Bone marrow aspirate smear; single-cell crop; MGG-stained:
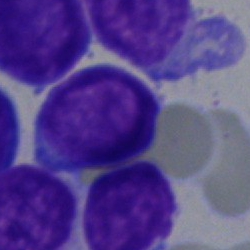Specimen: bone marrow aspirate smear.
Cell: blast cell.